Bone marrow aspirate smear
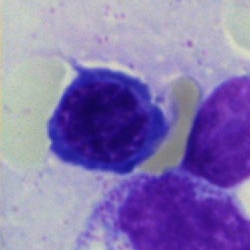
Nucleated red blood cell.